Bone marrow aspirate smear.
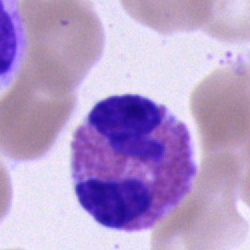 Morphological class = eosinophil.